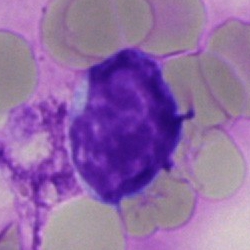 Q: What is shown here?
A: It is an artefact.